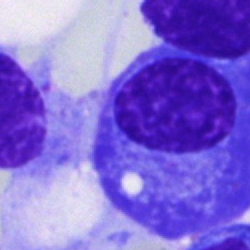

Cell — plasma cell.